Bone marrow smear: 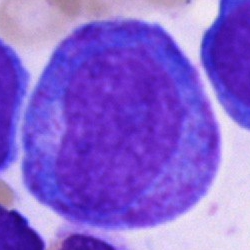This is a promyelocyte.